Bone marrow aspirate smear; 40× oil immersion:
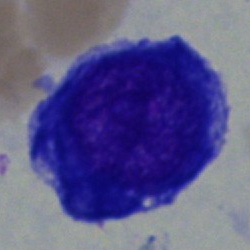
A pronormoblast.